Bone marrow aspirate smear — 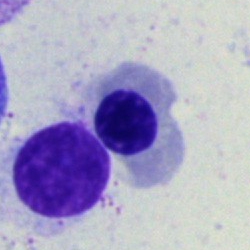Q: What cell is this?
A: Normoblast.